Bone marrow aspirate smear; 250 by 250 pixels:
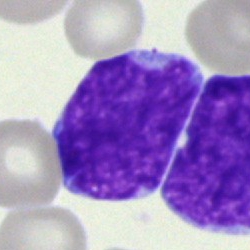

This is a blast.